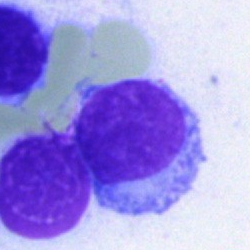
Classification = lymphocyte.